Cropped around one cell; bone marrow smear — 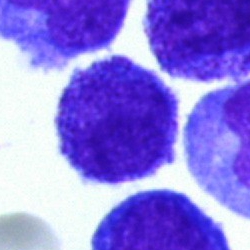 Impression → blast.